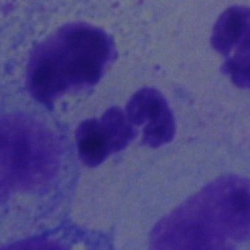 Morphology → neutrophil (segmented).